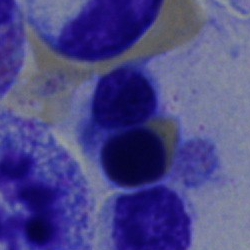 Nucleated red blood cell.